Cropped around one cell. Bone marrow smear. May-Grünwald-Giemsa stain: 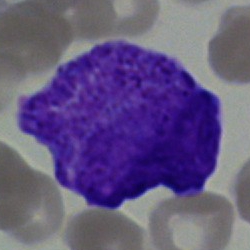
Impression — blast cell.